Bone marrow smear · cropped around one cell · Pappenheim-stained: 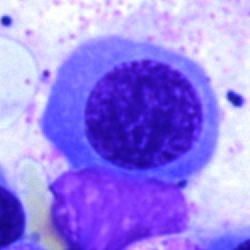This is a nucleated red cell.